Bone marrow smear · brightfield microscopy, 40× oil immersion
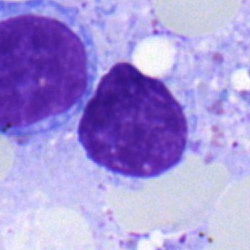 The morphological class is lymphocyte.